Bone marrow aspirate smear. MGG-stained.
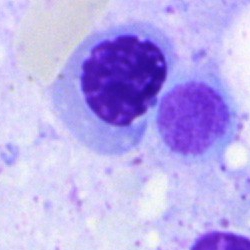 Specimen: bone marrow aspirate smear.
Cell: normoblast.
Lineage: erythroid.